Bone marrow aspirate smear:
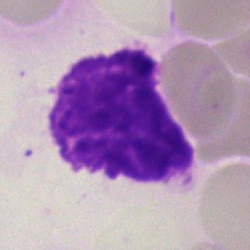 Artefact.